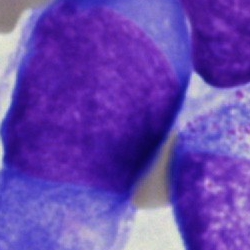 Q: What is shown here?
A: This is a proerythroblast.